250×250 · bone marrow aspirate smear — 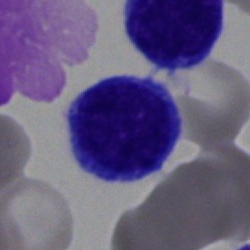 Showing a lymphocyte.